Image size 250×250. Bone marrow smear:
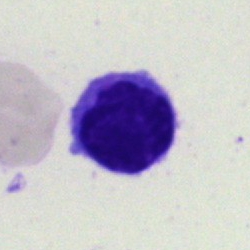
Q: What cell is this?
A: It is a lymphocyte.